Cropped around one cell · 250 by 250 pixels · bone marrow aspirate smear: 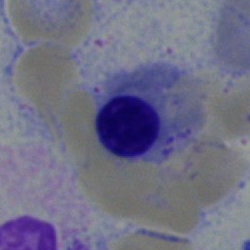
This is a nucleated red blood cell.